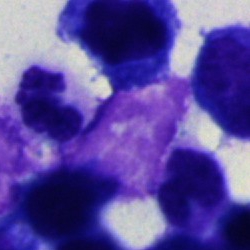 Cell = artefact.